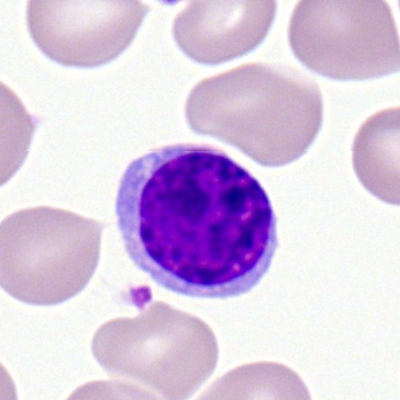

Peripheral blood film, cell at the center — typical lymphocyte.